Bone marrow smear · brightfield microscopy, 40× oil immersion · image size 250×250: 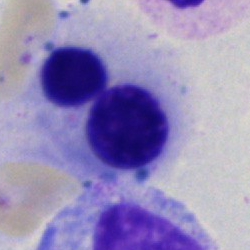
Showing a nucleated red cell.